Cell of interest centered in the field. Image size 250×250. Bone marrow smear:
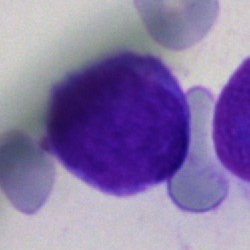
Cell at the center identified as a blast.